Bone marrow aspirate smear
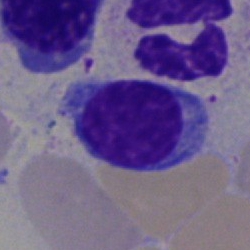 Showing a lymphocyte.